Bone marrow aspirate smear:
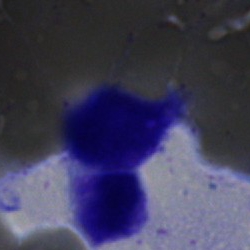

Specimen: bone marrow aspirate smear.
Classification: artifact.